Peripheral blood smear; single-cell crop; Romanowsky stain: 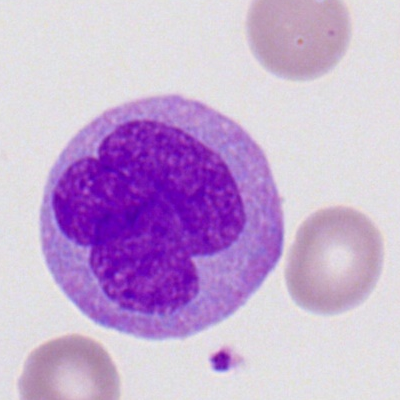 Cell: myeloblast.